Bone marrow smear · brightfield microscopy, 40× oil immersion: 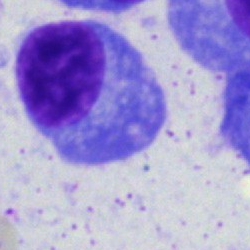

Q: What is the morphological classification of this cell?
A: This is a plasmacyte.